Brightfield, 40× oil-immersion objective. Bone marrow smear: 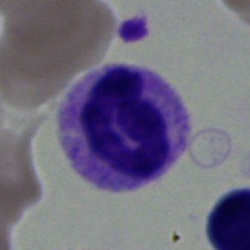Q: Which cell type is shown here?
A: This is a segmented neutrophil.